40× oil immersion; bone marrow aspirate smear.
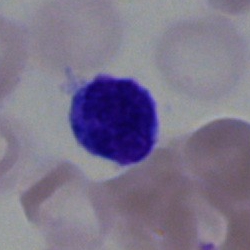This is a lymphocyte.